MGG-stained. 40× oil immersion. Bone marrow smear: 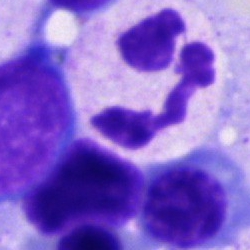Morphology consistent with a polymorphonuclear neutrophil.